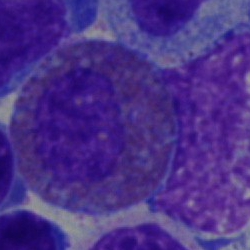 {"cell_type": "eosinophil"}